Bone marrow smear. May-Grünwald-Giemsa/Pappenheim stain: 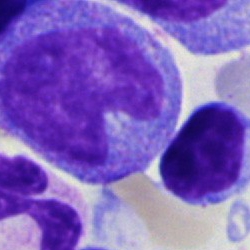
{"cell_type": "monocyte", "lineage": "myeloid"}